40× objective, oil immersion · bone marrow aspirate smear.
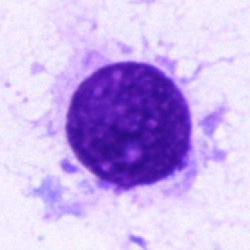

Q: What is shown here?
A: Artifact.